Bone marrow smear
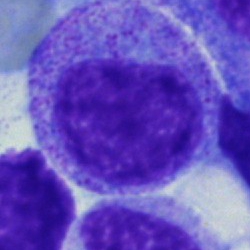 Q: What is the morphological classification of this cell?
A: Promyelocyte.